Bone marrow smear
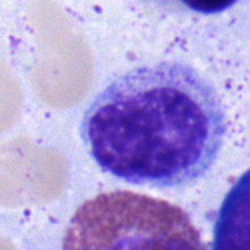
Morphological class = myelocyte.